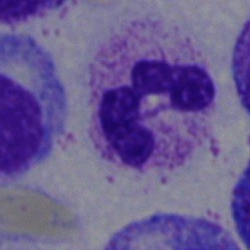

Classification: neutrophil (segmented).